Bone marrow aspirate smear: 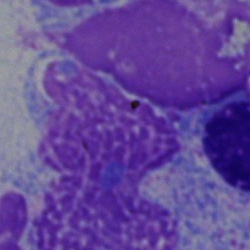 The cell is artifact.